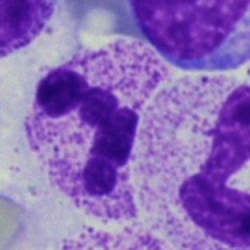Morphological class = neutrophil (segmented).